100× oil immersion, 14.14 px/µm · peripheral blood smear · image size 400×400.
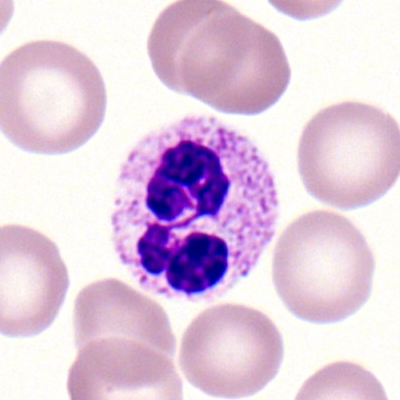 Specimen: peripheral blood smear.
Morphological class: segmented neutrophil.